Bone marrow aspirate smear; Pappenheim-stained
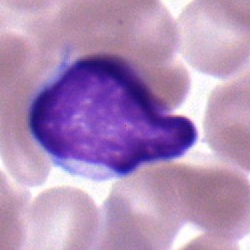
Cell = lymphocyte.